Bone marrow smear · May-Grünwald-Giemsa stain · 250×250:
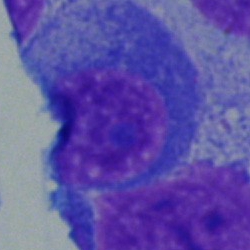

Impression → plasma cell.